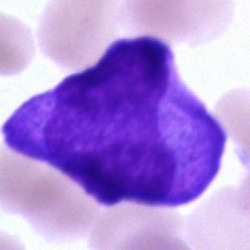
Impression → blast.